Bone marrow aspirate smear · MGG-stained · brightfield microscopy, 40× oil immersion.
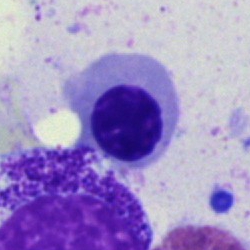 Morphology consistent with a nucleated red blood cell.